Bone marrow aspirate smear: 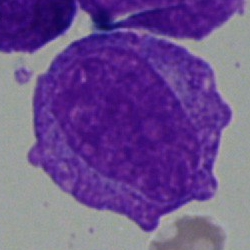
Cell type — blast cell.